100× oil immersion; peripheral blood film — 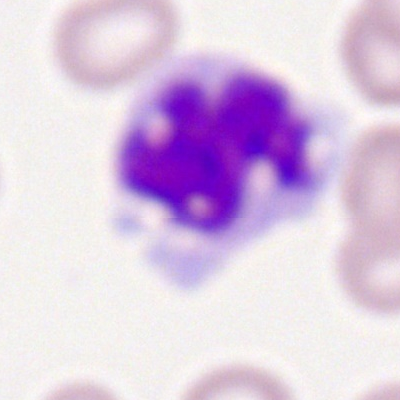
Cell type = monocyte.